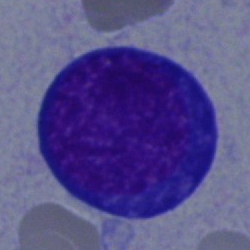
Bone marrow smear showing a proerythroblast.